Bone marrow aspirate smear:
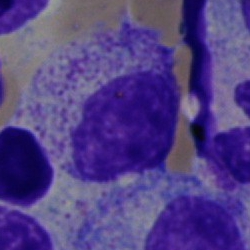Cell: myelocyte.